Bone marrow smear.
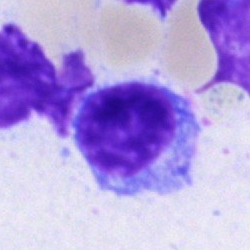Classification — lymphocyte.